Bone marrow smear.
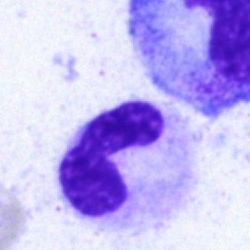

Morphology — neutrophil (band).